Bone marrow aspirate smear.
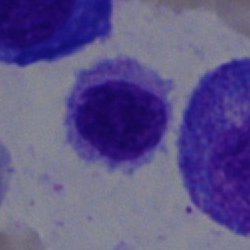Q: What cell is this?
A: A lymphocyte.